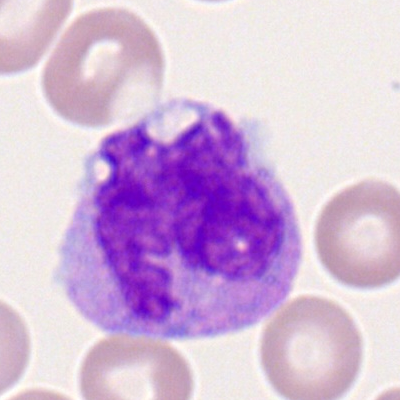
Cell at the center identified as a monocyte.